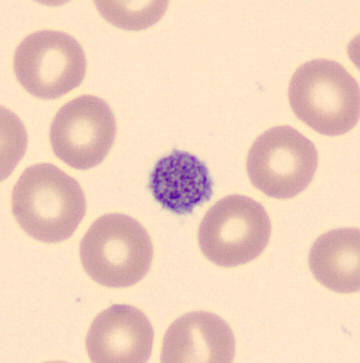
Classification: platelet.